Bone marrow smear: 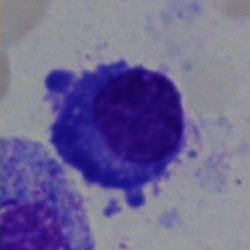
Cell — plasmacyte.